Bone marrow smear: 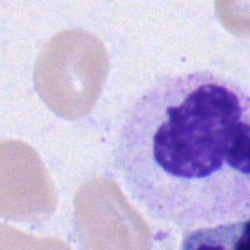 Q: Which cell type is shown here?
A: This is a stab cell.